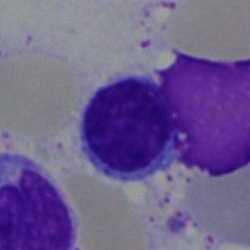Q: What is shown here?
A: It is a lymphocyte.